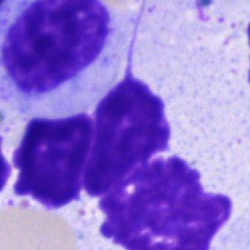

Bone marrow aspirate smear, cell at the center — artefact.